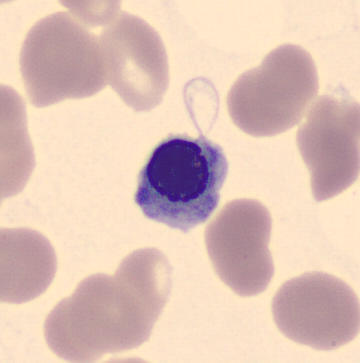

From a peripheral blood smear: a nucleated red blood cell.